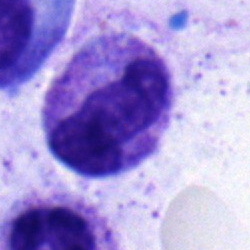 Q: Identify the cell.
A: It is a stab cell.